Bone marrow smear. May-Grünwald-Giemsa/Pappenheim stain — 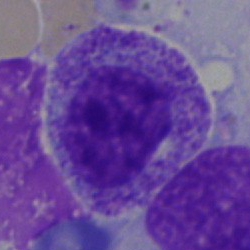
Specimen: bone marrow aspirate smear.
Cell type: myelocyte.
Lineage: myeloid.